250 by 250 pixels · bone marrow smear · 40× objective, oil immersion.
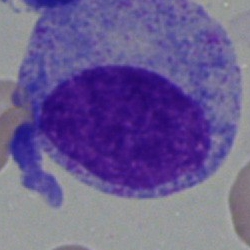
Promyelocyte.